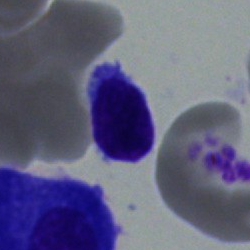

Specimen: bone marrow smear.
Cell type: lymphocyte.
Lineage: lymphoid.